Cell of interest centered in the field · bone marrow smear: 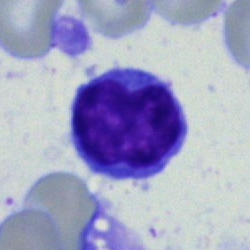Morphological class = lymphocyte.